Bone marrow aspirate smear
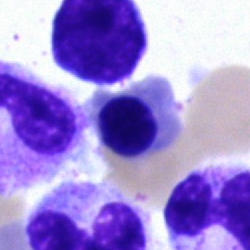 Q: What is shown here?
A: This is a normoblast.